250 by 250 pixels · field centered on one cell · bone marrow aspirate smear
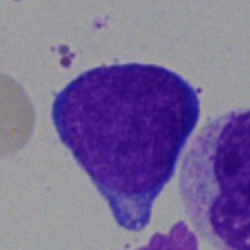

The morphological class is lymphocyte.